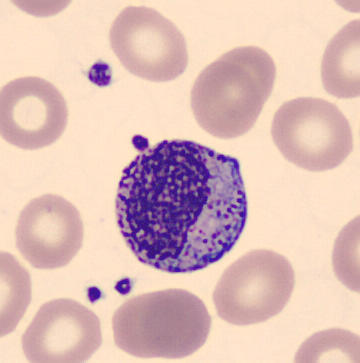The classification is metamyelocyte.